Bone marrow aspirate smear
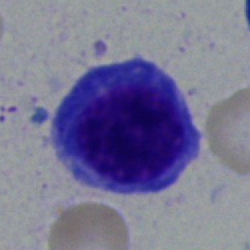

The classification is nucleated red blood cell.